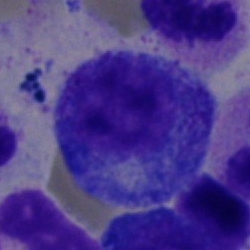 The cell type is progranulocyte.